Romanowsky stain; peripheral blood film
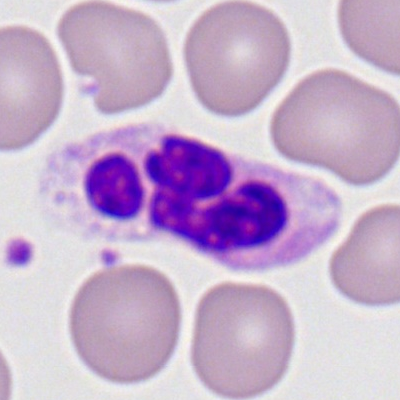
Morphology → segmented neutrophil.